Bone marrow aspirate smear
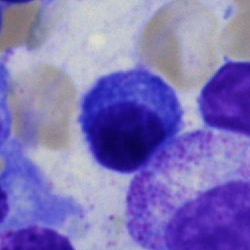

Morphology consistent with a plasma cell.